Bone marrow aspirate smear; May-Grünwald-Giemsa/Pappenheim stain; cell of interest centered in the field:
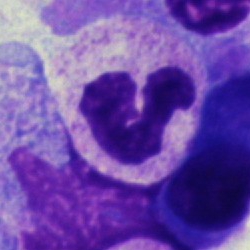

A stab cell.